Bone marrow aspirate smear. May-Grünwald-Giemsa stain.
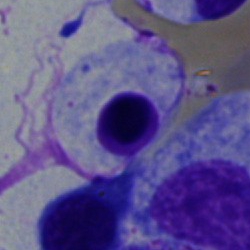
Morphology → normoblast.